Bone marrow smear.
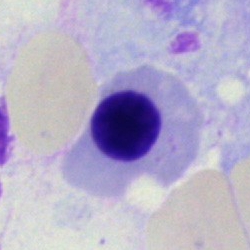
Morphology — erythroblast.